Bone marrow smear.
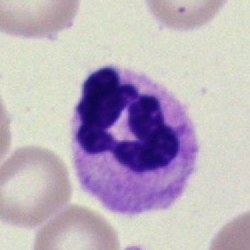

A neutrophil (segmented).